Cell of interest centered in the field. Brightfield microscopy, 40× oil immersion. Bone marrow smear:
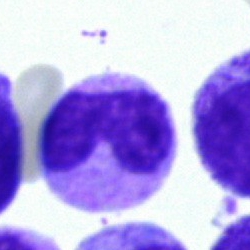 Q: What is shown here?
A: Band-form neutrophil.